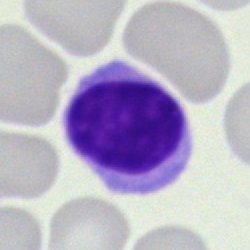
Morphology consistent with a lymphocyte.